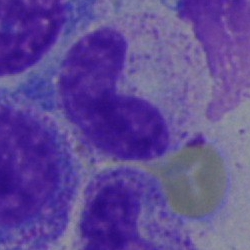
A stab cell on a bone marrow smear.